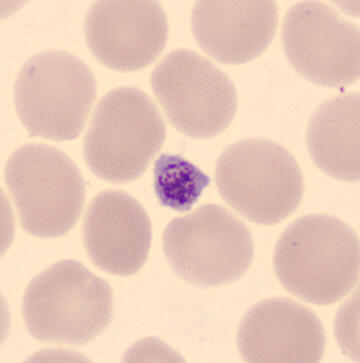Morphology → platelet.

Imaged on a CellaVision DM96 analyser · peripheral blood smear.